Bone marrow smear
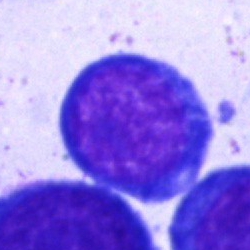
Morphology consistent with a pronormoblast.